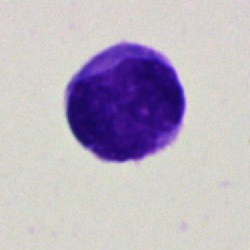 Showing a blast.